May-Grünwald-Giemsa stain · 250×250 · bone marrow smear:
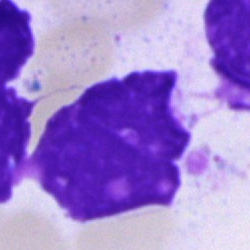
Q: What is shown here?
A: This is an artefact.